Bone marrow aspirate smear. 40× oil immersion: 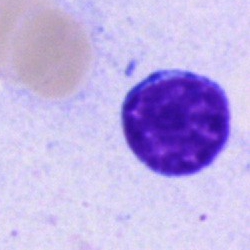Lymphocyte.